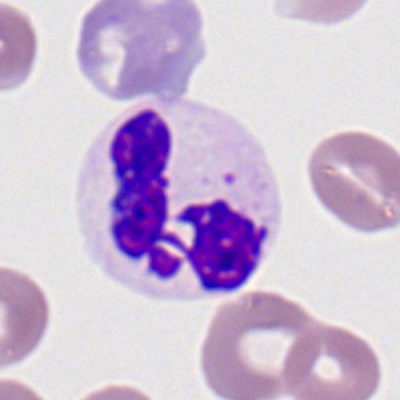

Peripheral blood film, cell at the center — neutrophil (segmented).